250 by 250 pixels; bone marrow aspirate smear; MGG-stained
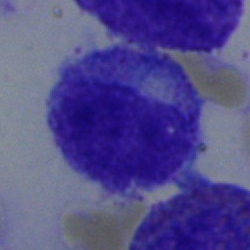The cell shown is a myelocyte.